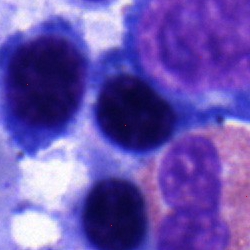
Impression — nucleated red cell.